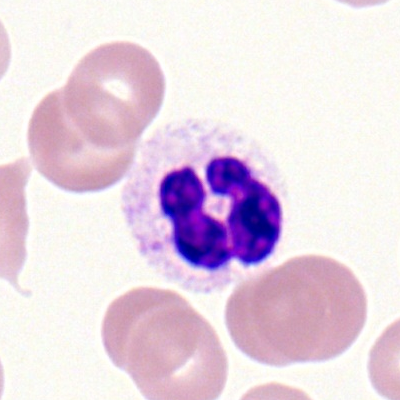
Impression — polymorphonuclear neutrophil.